Bone marrow smear
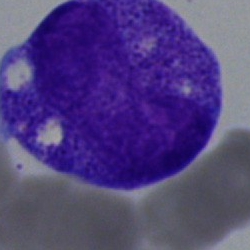
A promyelocyte.